40× objective, oil immersion. 250×250. Bone marrow aspirate smear: 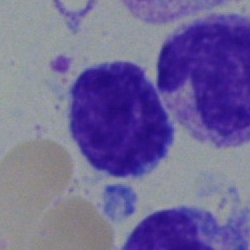 Showing a lymphocyte.